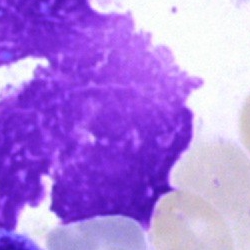 The classification is artifact.